Bone marrow aspirate smear: 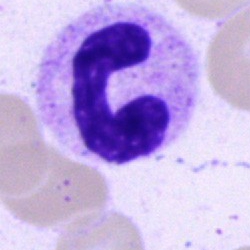 Morphology consistent with a band-form neutrophil.